Single-cell crop; bone marrow smear:
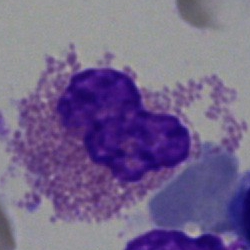Showing an eosinophil.